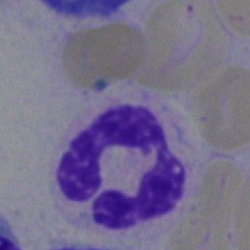

Morphological class = segmented neutrophil.